Peripheral blood smear · Romanowsky stain · cell of interest centered in the field — 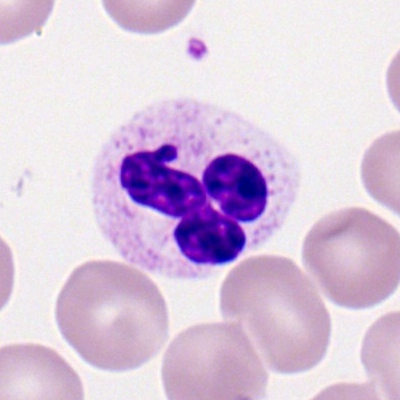

Showing a polymorphonuclear neutrophil.